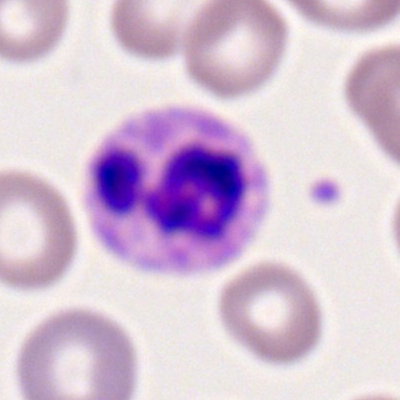
Morphological class = neutrophil (segmented).